40× oil immersion; bone marrow aspirate smear.
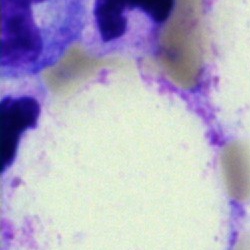 Q: What is shown here?
A: Artefact.